Bone marrow smear · field centered on one cell: 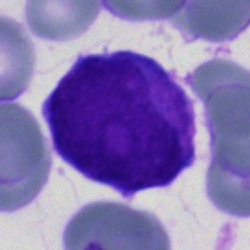 Specimen: bone marrow smear.
Morphological class: blast cell.